Bone marrow aspirate smear. Pappenheim-stained
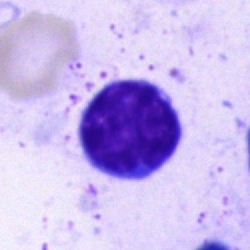 Morphological class: lymphocyte.